Bone marrow smear; cell of interest centered in the field; Pappenheim-stained:
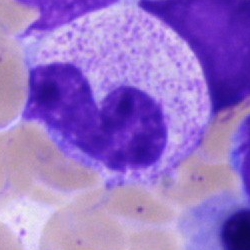
A stab cell.